Bone marrow smear: 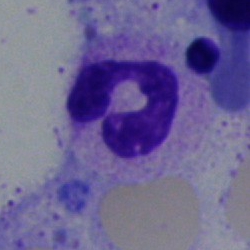 The cell is neutrophil (segmented).